Bone marrow smear
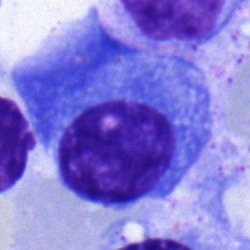 Q: Identify the cell.
A: It is a plasma cell.